Bone marrow aspirate smear. 40× objective, oil immersion. 250×250 px:
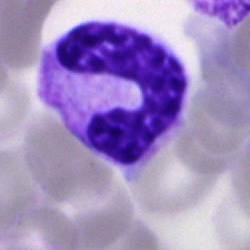This is a band-form neutrophil.